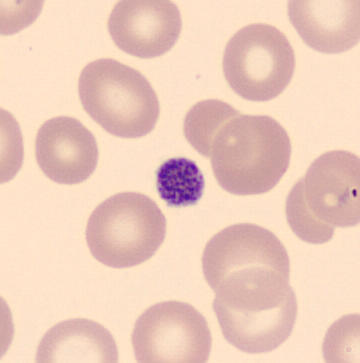Showing a thrombocyte.